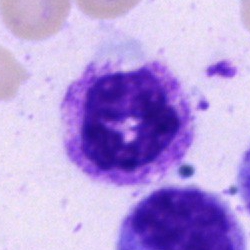 Bone marrow smear showing a segmented neutrophil.